Bone marrow smear. 250 by 250 pixels. May-Grünwald-Giemsa stain — 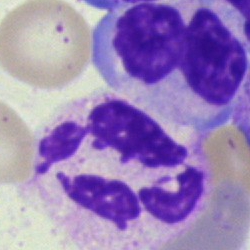

Cell type: polymorphonuclear neutrophil.